Peripheral blood smear · image size 360×363
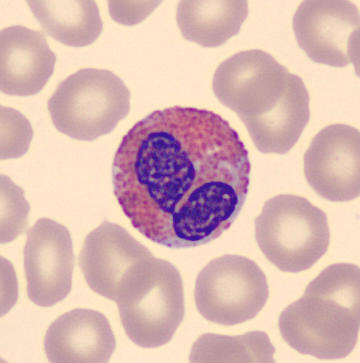Classification — eosinophilic granulocyte.